Bone marrow smear. 250×250 px. Brightfield, 40× oil-immersion objective.
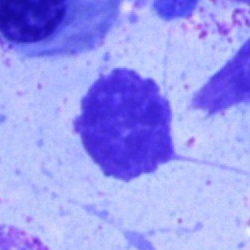The classification is artefact.